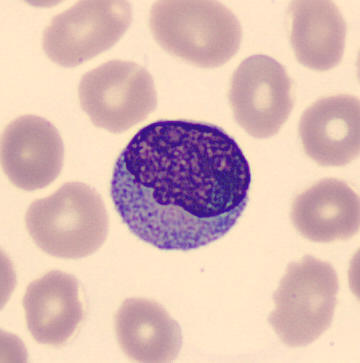

Peripheral blood film.
The cell shown is a monocyte.